Single-cell crop · bone marrow aspirate smear · Pappenheim-stained.
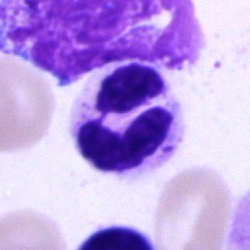
Morphology consistent with a segmented neutrophil.